Bone marrow aspirate smear
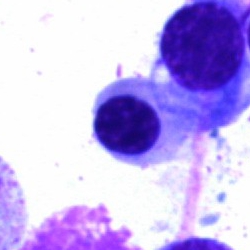This is a normoblast.